Bone marrow smear: 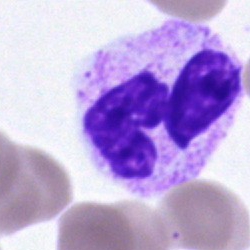
{"cell_type": "neutrophil (segmented)"}